Bone marrow smear:
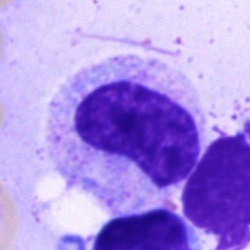
Metamyelocyte.